Bone marrow aspirate smear
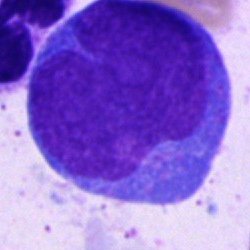 Impression — blast.